Bone marrow aspirate smear:
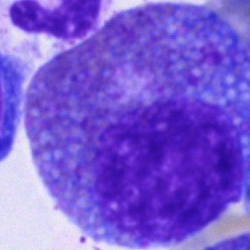

Showing an eosinophilic granulocyte.